Bone marrow aspirate smear
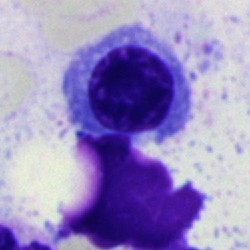
A nucleated red blood cell.